Peripheral blood film · Romanowsky-type stain · 400×400 px:
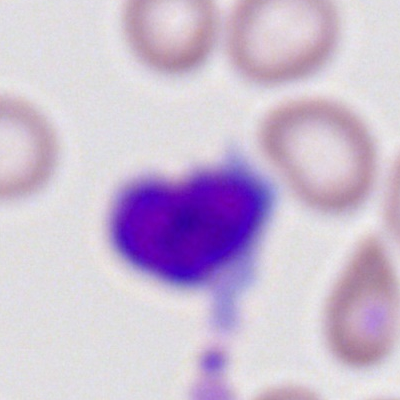

Classification: lymphocyte.